May-Grünwald-Giemsa/Pappenheim stain. Bone marrow smear. Brightfield microscopy, 40× oil immersion.
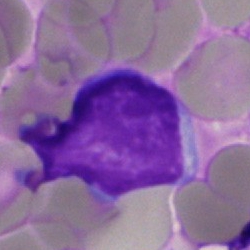
Impression — artifact.